Bone marrow smear. 250 by 250 pixels: 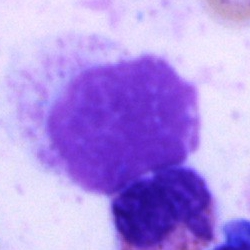
Cell: artefact.